Bone marrow smear — 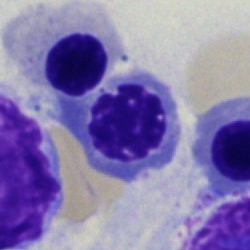

Q: What type of cell is this?
A: This is a normoblast.